Brightfield, 40× oil-immersion objective; bone marrow smear; cropped around one cell
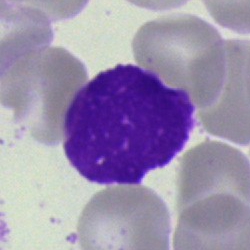 {"cell_type": "artefact"}